Field centered on one cell; bone marrow aspirate smear: 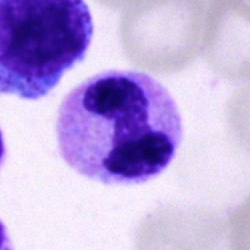

Q: What is shown here?
A: A neutrophil (segmented).